Bone marrow aspirate smear: 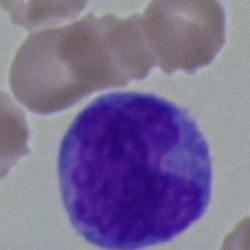
Q: What is shown here?
A: It is a monocyte.